Bone marrow aspirate smear · 40× objective, oil immersion
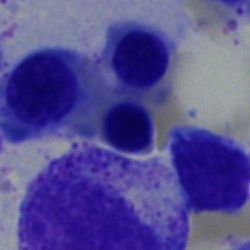

Morphology — nucleated red cell.